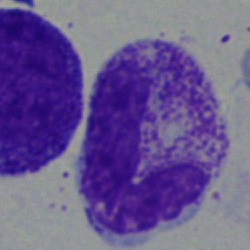
Impression → neutrophil (band).